May-Grünwald-Giemsa/Pappenheim stain. 250×250 px. Bone marrow smear
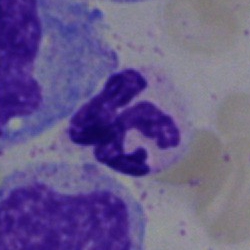 Morphology — segmented neutrophil.